Image size 250×250; bone marrow aspirate smear: 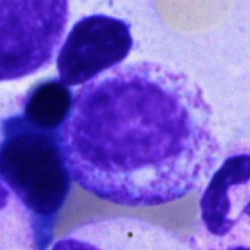 This is a myelocyte.